Bone marrow smear: 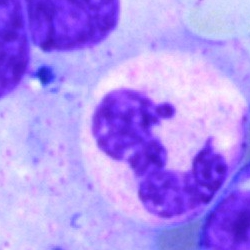
Q: What type of cell is this?
A: This is a segmented neutrophil.